Bone marrow smear
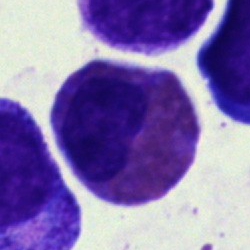 This is an eosinophilic granulocyte.